Cropped around one cell. Bone marrow smear.
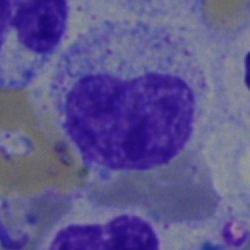

Morphology → metamyelocyte.